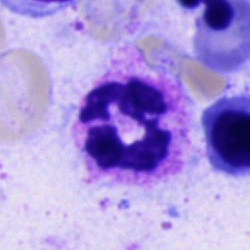

Morphology → neutrophil (segmented).